Bone marrow smear: 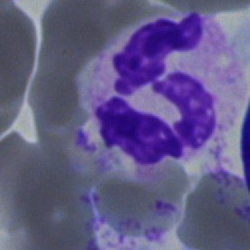 Specimen: bone marrow aspirate smear.
Cell: segmented neutrophil.